Single-cell crop · bone marrow aspirate smear.
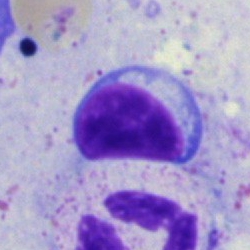The morphological class is lymphocyte.